Bone marrow smear · cropped around one cell — 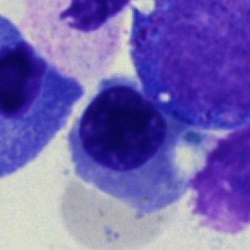

Cell at the center identified as a normoblast.